May-Grünwald-Giemsa/Pappenheim stain. Bone marrow smear.
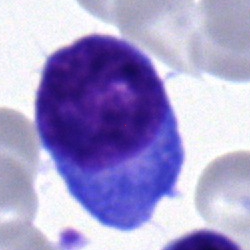
Impression → plasmacyte.